Peripheral blood film; 400 by 400 pixels:
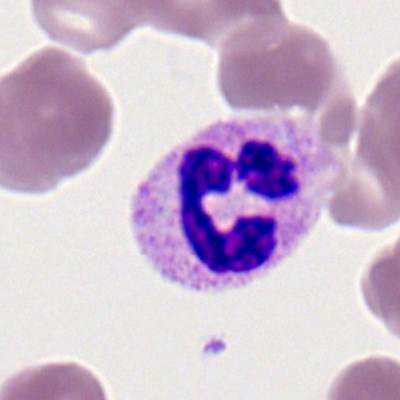
Q: What cell is this?
A: It is a neutrophil (segmented).